Bone marrow aspirate smear. May-Grünwald-Giemsa stain
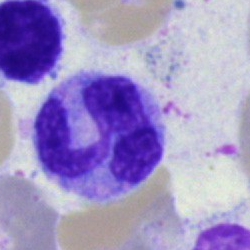 Showing a monocyte.